Cell of interest centered in the field · May-Grünwald-Giemsa stain · bone marrow smear
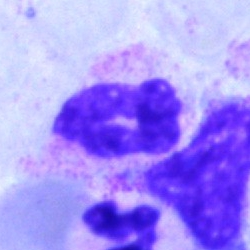Q: Identify the cell.
A: A neutrophil (segmented).